Bone marrow aspirate smear.
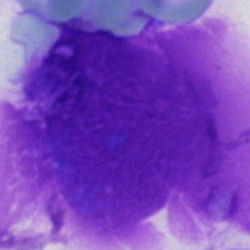
Specimen: bone marrow smear.
Cell type: artifact.